Bone marrow aspirate smear
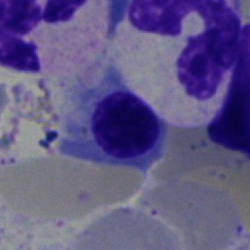 Q: Identify the cell.
A: Normoblast.